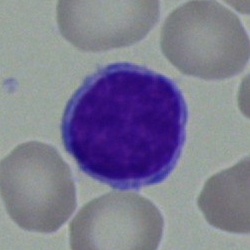
Bone marrow aspirate smear, cell at the center — lymphocyte.